MGG-stained; bone marrow smear — 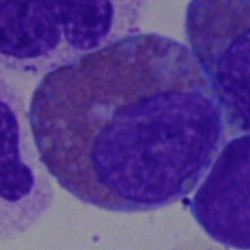
The cell type is eosinophilic granulocyte.